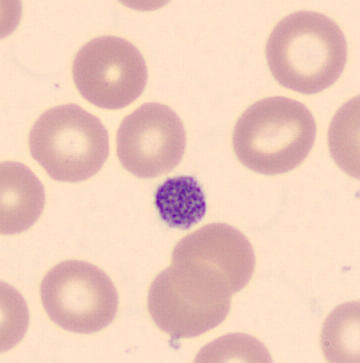 Q: What is this?
A: Thrombocyte.

360 by 363 pixels; peripheral blood smear.